Bone marrow smear; brightfield, 40× oil-immersion objective:
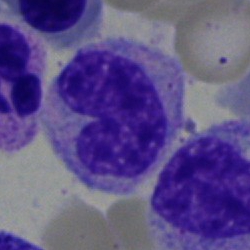 Cell type = band-form neutrophil.